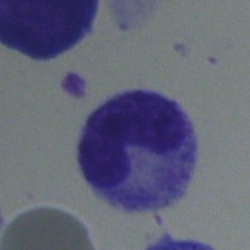
Q: What type of cell is this?
A: It is a band neutrophil.